Peripheral blood film. Brightfield, 100× oil-immersion objective — 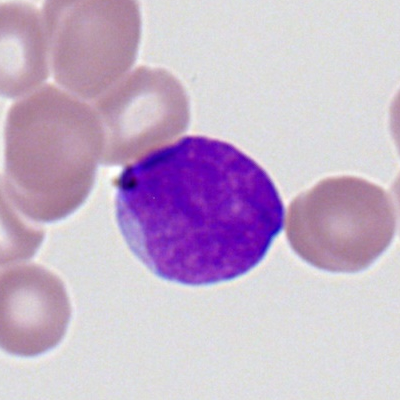{"cell_type": "myeloid blast", "lineage": "myeloid"}